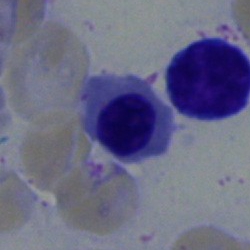Q: What is the morphological classification of this cell?
A: This is a nucleated red blood cell.